360×363 px; peripheral blood smear:
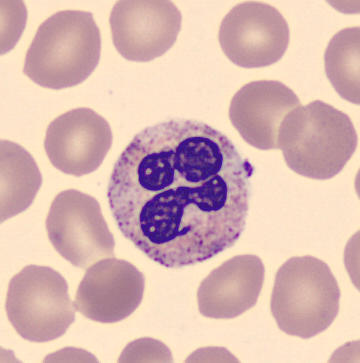Q: Identify the cell.
A: This is a polymorphonuclear neutrophil.